Peripheral blood film
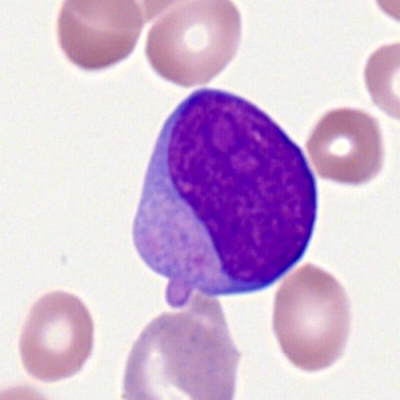

Classification: myeloid blast.